Image size 250×250 · bone marrow smear: 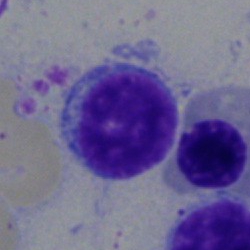Morphological class: lymphocyte.